250×250 px · May-Grünwald-Giemsa/Pappenheim stain · bone marrow smear
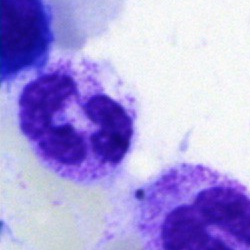 A polymorphonuclear neutrophil.